Pappenheim-stained; bone marrow aspirate smear; 250 by 250 pixels.
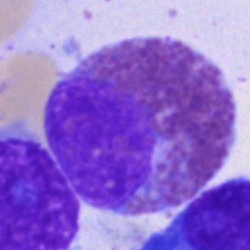Morphological class: eosinophil.